Bone marrow smear. May-Grünwald-Giemsa stain
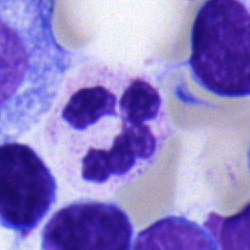 Morphology → segmented neutrophil.